250 by 250 pixels · bone marrow aspirate smear — 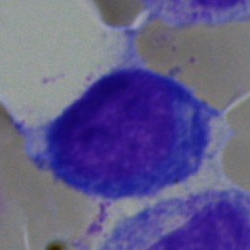

Morphological class = pronormoblast.